Bone marrow aspirate smear — 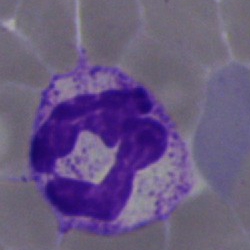

Segmented neutrophil.